100× objective, oil immersion; peripheral blood film: 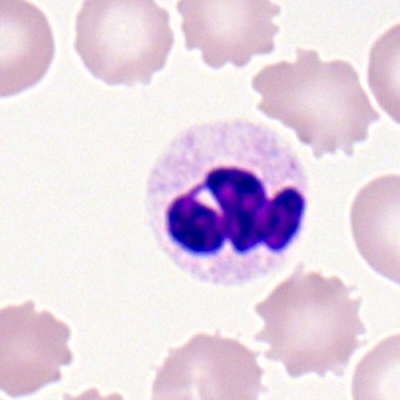

A polymorphonuclear neutrophil.